Bone marrow smear; 250×250.
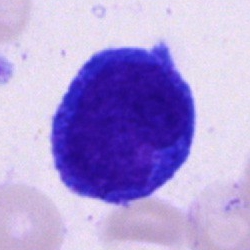
Q: Identify the cell.
A: It is an unidentifiable cell.